Bone marrow smear; image size 250×250 — 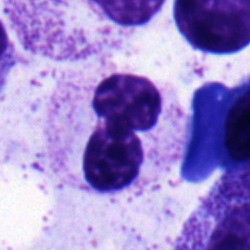
Morphology — segmented neutrophil.